Bone marrow smear — 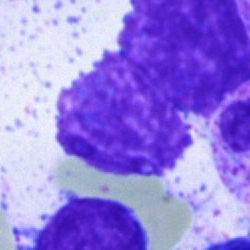Q: What is shown here?
A: Artifact.